Bone marrow aspirate smear · field centered on one cell · 250 by 250 pixels: 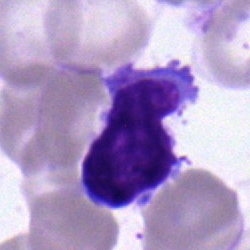
This is a lymphocyte.